May-Grünwald-Giemsa/Pappenheim stain · bone marrow aspirate smear
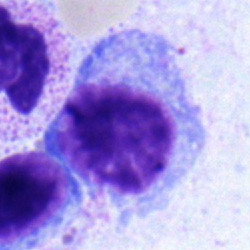 The cell type is plasma cell.